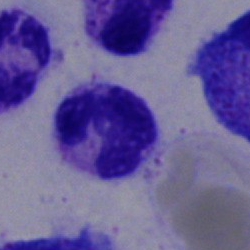Cell type — polymorphonuclear neutrophil.